Bone marrow aspirate smear:
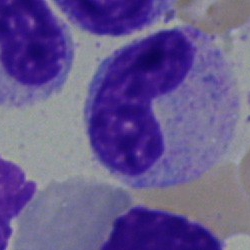
This is a band-form neutrophil.